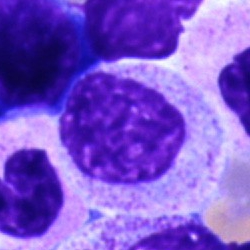Showing a myelocyte.